Bone marrow aspirate smear; brightfield, 40× oil-immersion objective; MGG-stained
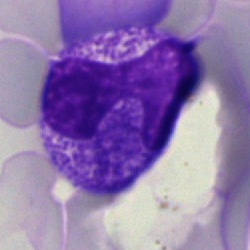
Morphological class: stab cell.